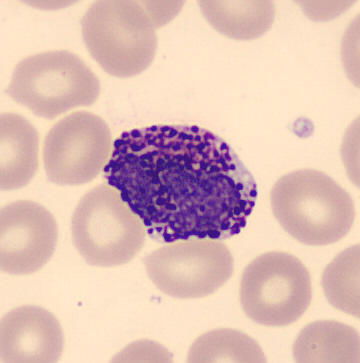
Specimen: peripheral blood smear.
Morphological class: basophil.
Lineage: myeloid.